Bone marrow aspirate smear — 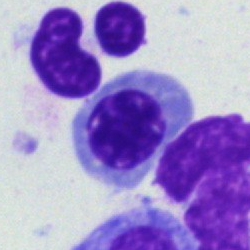
Morphology consistent with a nucleated red blood cell.